Bone marrow smear. Brightfield, 40× oil-immersion objective
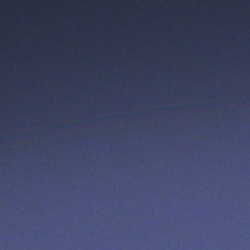 Artifact.